Bone marrow smear: 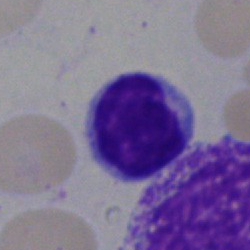
Lymphocyte.